MGG stain. Peripheral blood film
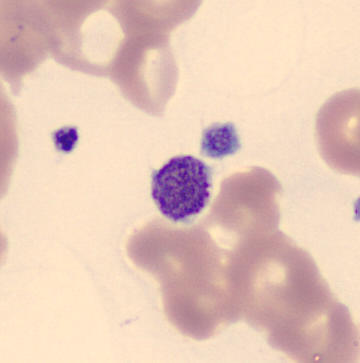 Impression — platelet.